Bone marrow aspirate smear; image size 250×250 — 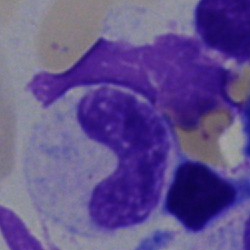 Q: Which cell type is shown here?
A: This is a stab cell.